Bone marrow aspirate smear
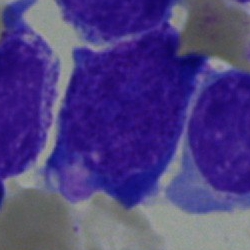A blast.